Bone marrow aspirate smear:
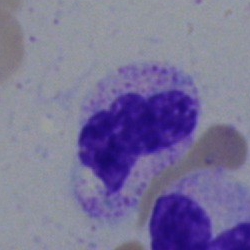Q: What type of cell is this?
A: It is a polymorphonuclear neutrophil.